Bone marrow aspirate smear. 40× oil immersion. May-Grünwald-Giemsa stain — 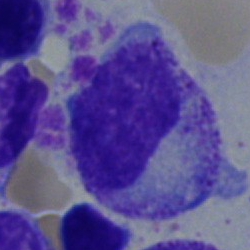
The classification is myelocyte.